Bone marrow aspirate smear · image size 250×250:
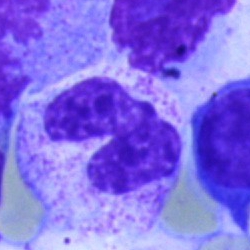 Q: What cell is this?
A: It is a stab cell.